Bone marrow smear:
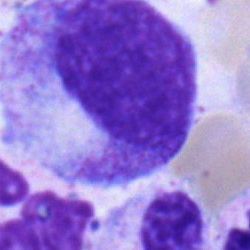
Cell type = myelocyte.